Bone marrow smear — 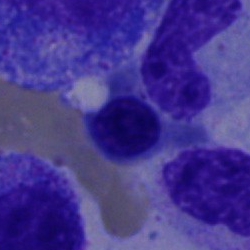Impression → normoblast.